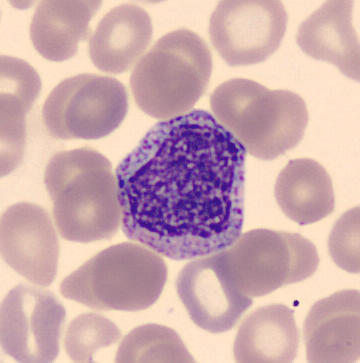Image: Peripheral blood film. Image size 360×363. CellaVision DM96. {"cell_type": "myelocyte", "lineage": "myeloid"}